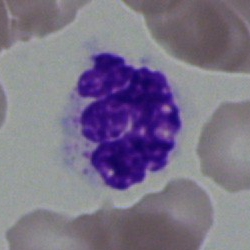

Morphology — polymorphonuclear neutrophil.